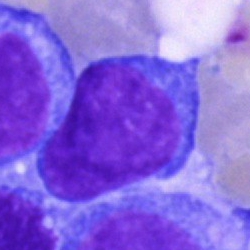 A blast on a bone marrow smear.